Bone marrow aspirate smear: 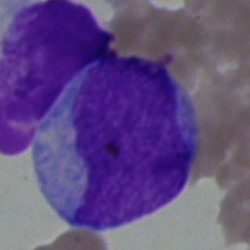Morphology consistent with a blast.